Peripheral blood smear; image size 400×400: 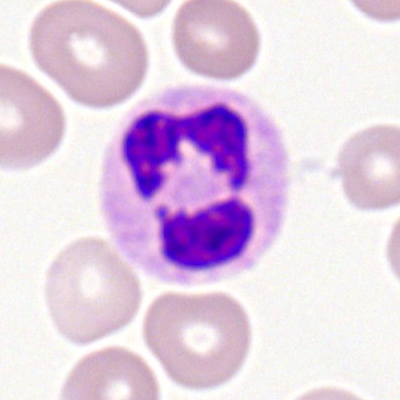 Cell = polymorphonuclear neutrophil.